Cell of interest centered in the field; bone marrow smear
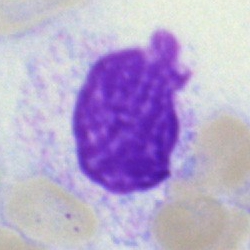
An artifact.